Peripheral blood smear · Romanowsky stain · cell of interest centered in the field:
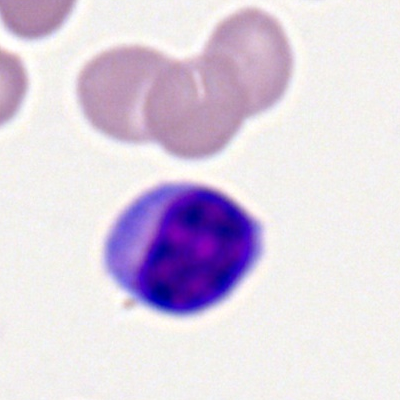

Q: What is the morphological classification of this cell?
A: It is a lymphocyte.